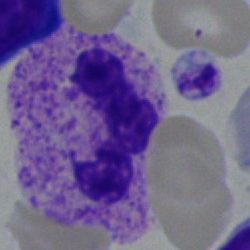

Classification: neutrophil (segmented).